Bone marrow smear: 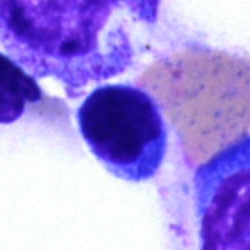

Specimen: bone marrow aspirate smear.
Cell: lymphocyte.
Lineage: lymphoid.